Bone marrow smear · 250×250 px · cropped around one cell — 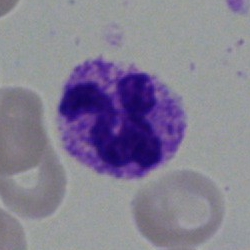 Q: Identify the cell.
A: This is a segmented neutrophil.